May-Grünwald-Giemsa stain; bone marrow smear; 250 by 250 pixels — 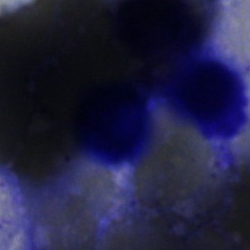

Cell: artifact.